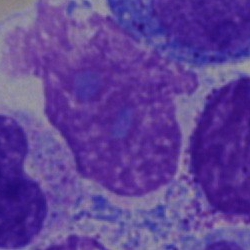Specimen: bone marrow aspirate smear.
Morphological class: artifact.